Bone marrow smear — 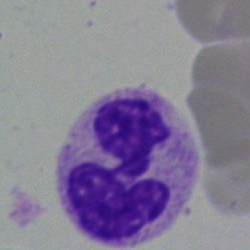
A polymorphonuclear neutrophil.